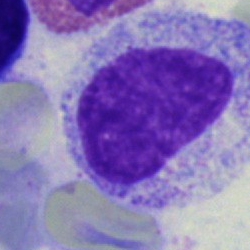 Single-cell crop from a bone marrow smear: progranulocyte.